Bone marrow smear · May-Grünwald-Giemsa/Pappenheim stain — 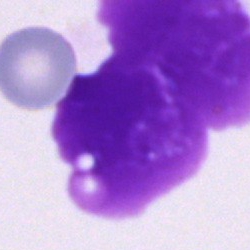

Artifact.